Bone marrow smear; 250 by 250 pixels.
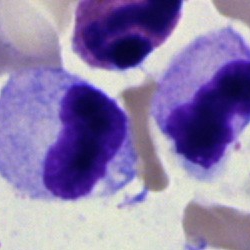

{"cell_type": "metamyelocyte", "lineage": "myeloid"}